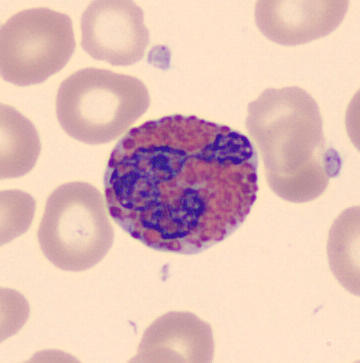
Identified as an eosinophil.

Image: Peripheral blood film.